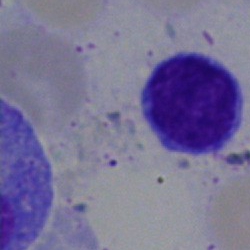 Q: What is the morphological classification of this cell?
A: This is a lymphocyte.